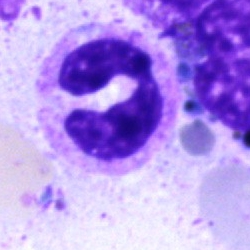Specimen: bone marrow smear.
Morphological class: polymorphonuclear neutrophil.